40× oil immersion · bone marrow aspirate smear:
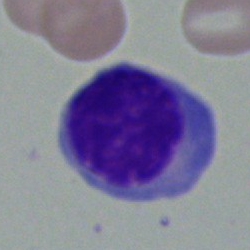

The cell shown is a normoblast.